Bone marrow smear:
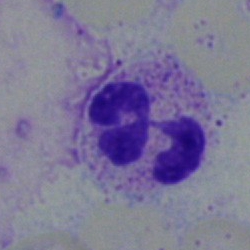
Q: What is the morphological classification of this cell?
A: Neutrophil (segmented).